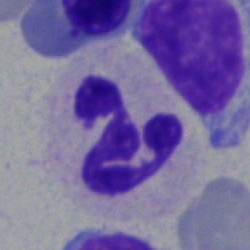
Morphology consistent with a polymorphonuclear neutrophil.